40× oil immersion; bone marrow aspirate smear:
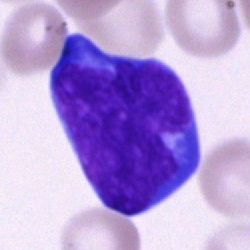 Cell type — blast cell.